Bone marrow smear: 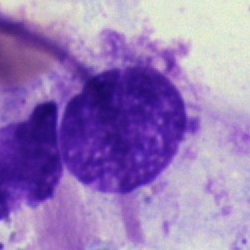

Cell type = artefact.